Bone marrow aspirate smear. Cell of interest centered in the field.
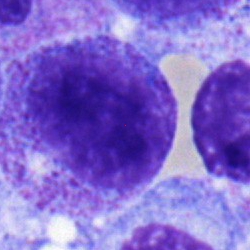

Specimen: bone marrow aspirate smear.
Cell type: progranulocyte.
Lineage: myeloid.